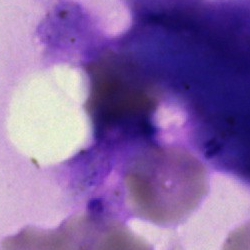
{"cell_type": "artifact"}